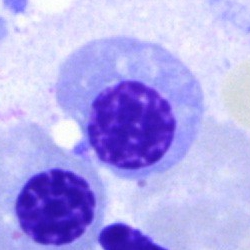
The morphological class is erythroblast.